40× objective, oil immersion · bone marrow smear — 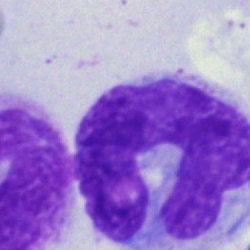Morphology — band-form neutrophil.